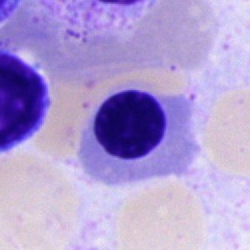
An erythroblast on a bone marrow smear.